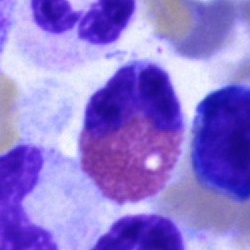 Morphology → eosinophilic granulocyte.